Brightfield microscopy, 40× oil immersion. Bone marrow smear — 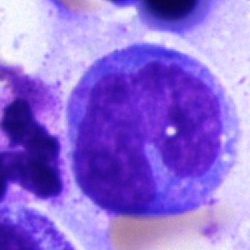Cell at the center identified as a monocyte.